Bone marrow smear:
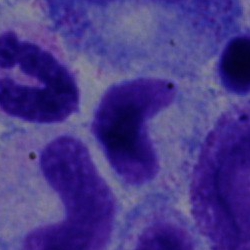Morphology — band neutrophil.